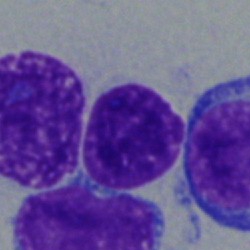 Specimen: bone marrow aspirate smear.
Classification: artifact.